Bone marrow aspirate smear.
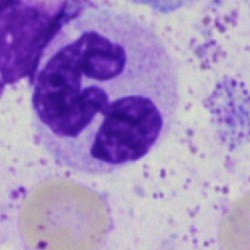Morphology — segmented neutrophil.